Bone marrow smear
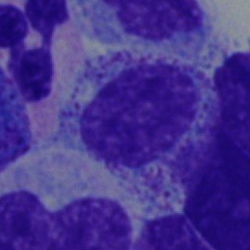Classification = myelocyte.